Bone marrow aspirate smear · cell of interest centered in the field: 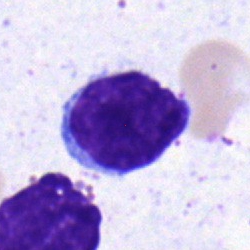 Q: Identify the cell.
A: Lymphocyte.